Image size 250×250; bone marrow aspirate smear; cropped around one cell
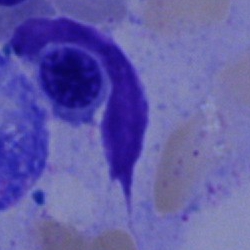

Specimen: bone marrow smear.
Classification: nucleated red cell.